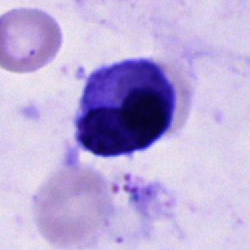This is an artefact.